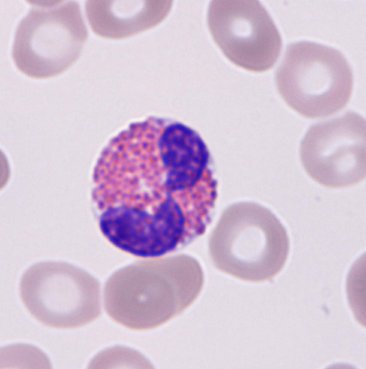Imaged on a CellaVision DM96 analyser; peripheral blood smear. The morphological class is eosinophilic granulocyte.